Bone marrow smear · May-Grünwald-Giemsa stain — 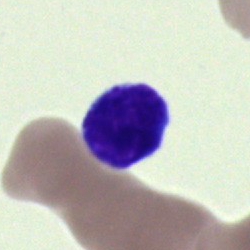 Morphology → lymphocyte.